Bone marrow smear.
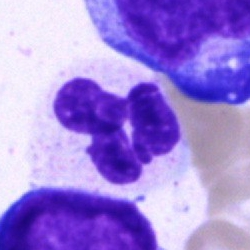 Q: What type of cell is this?
A: This is a neutrophil (segmented).